Bone marrow smear — 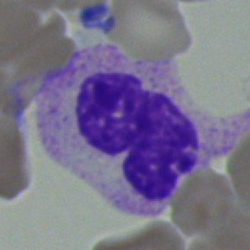Q: What is the morphological classification of this cell?
A: A neutrophil (band).